May-Grünwald-Giemsa/Pappenheim stain; brightfield, 40× oil-immersion objective; bone marrow smear
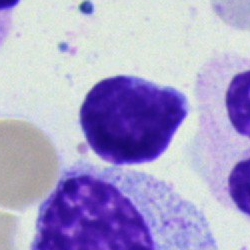Cell type — lymphocyte.